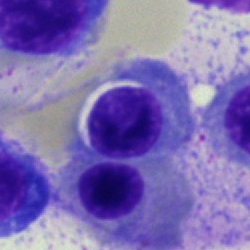
A normoblast on a bone marrow smear.